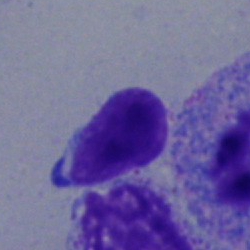Q: Which cell type is shown here?
A: A lymphocyte.